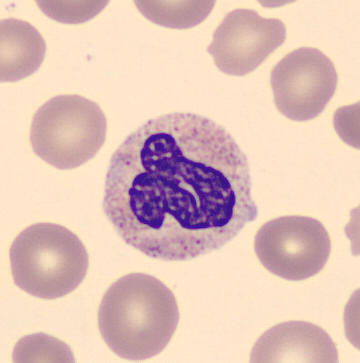 Peripheral blood smear. Q: What cell is this?
A: This is a neutrophil (band).